Bone marrow smear — 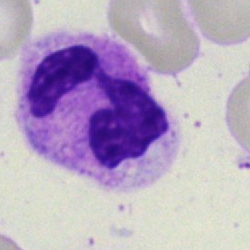

Morphology consistent with a polymorphonuclear neutrophil.